Bone marrow aspirate smear.
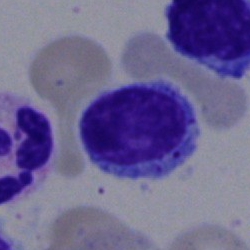Showing a lymphocyte.